Single-cell crop. Bone marrow smear
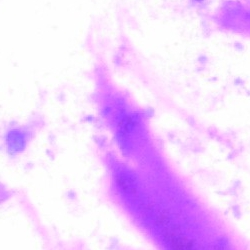
Showing an artefact.